40× objective, oil immersion · bone marrow smear — 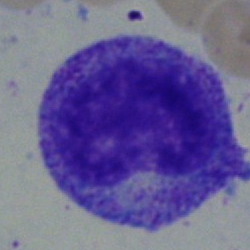Q: What is the morphological classification of this cell?
A: A myelocyte.